Bone marrow smear: 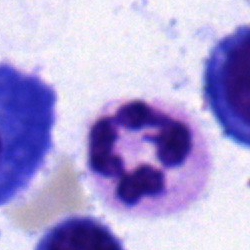Specimen: bone marrow aspirate smear.
Classification: polymorphonuclear neutrophil.